Bone marrow aspirate smear:
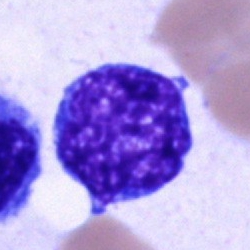

Q: What cell is this?
A: This is a blast.